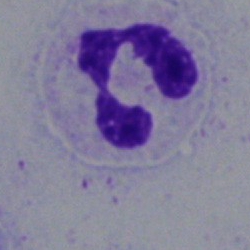

A polymorphonuclear neutrophil.